Bone marrow aspirate smear. 250 by 250 pixels: 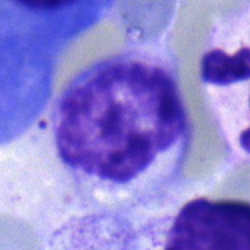

The cell shown is a myelocyte.